40× objective, oil immersion · bone marrow smear.
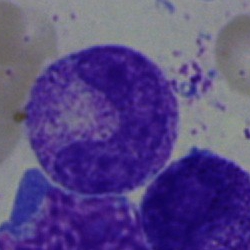Showing a band-form neutrophil.